Peripheral blood film; 400 by 400 pixels
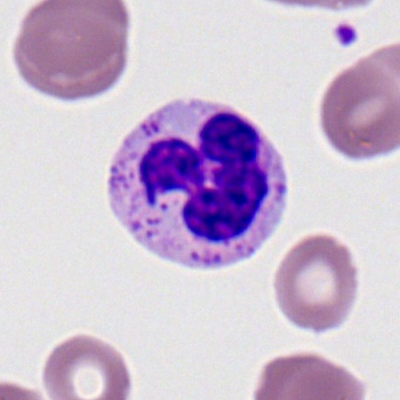

Impression — segmented neutrophil.